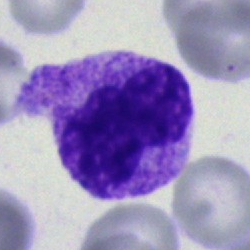
Bone marrow smear showing a metamyelocyte.